Bone marrow aspirate smear; May-Grünwald-Giemsa stain — 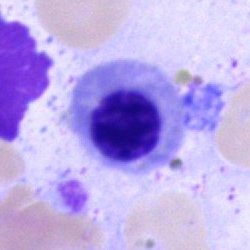Cell = normoblast.